Bone marrow aspirate smear
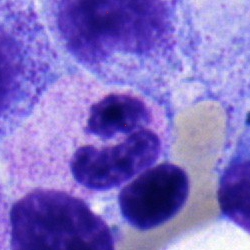 Q: What is shown here?
A: It is a segmented neutrophil.